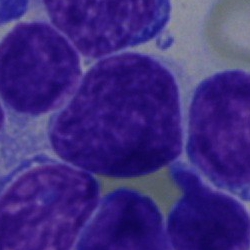 Morphological class: blast.